Bone marrow smear: 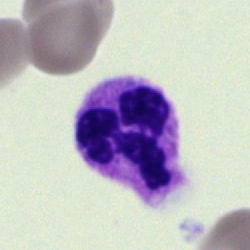Morphological class — segmented neutrophil.